Bone marrow smear — 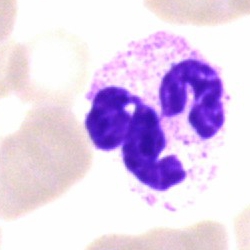 Morphology — segmented neutrophil.